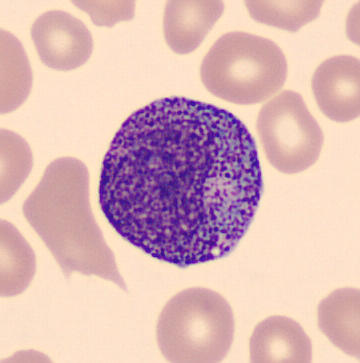 Specimen: peripheral blood smear.
Cell: progranulocyte.